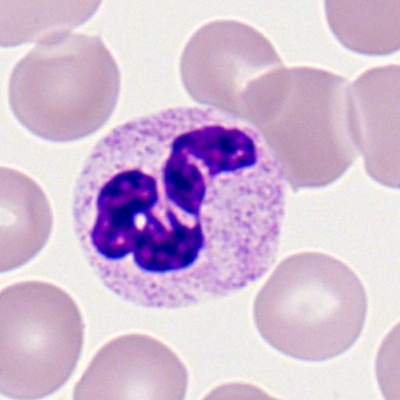
Q: What type of cell is this?
A: This is a segmented neutrophil.